Bone marrow smear: 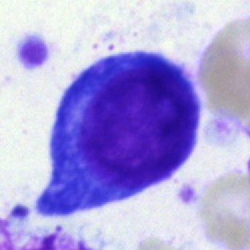Specimen: bone marrow smear.
Cell type: pronormoblast.
Lineage: erythroid.